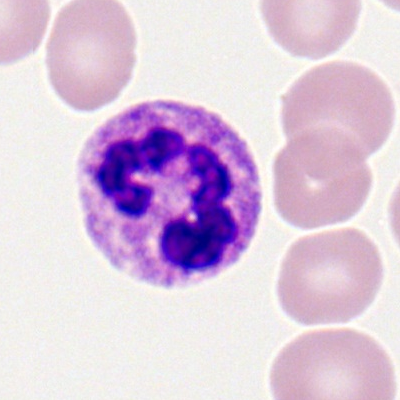 Peripheral blood film, cell at the center — polymorphonuclear neutrophil.